Bone marrow smear. Brightfield, 40× oil-immersion objective. Single-cell crop:
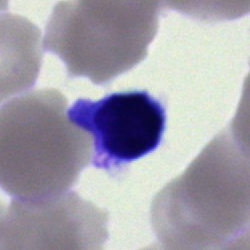

Q: What type of cell is this?
A: It is a lymphocyte.